Bone marrow aspirate smear: 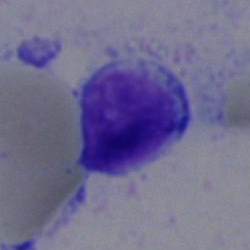Specimen: bone marrow aspirate smear.
Cell: lymphocyte.